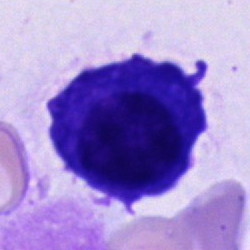

Classification — plasma cell.